Bone marrow smear:
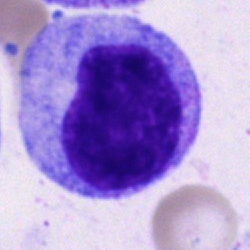

Classification = promyelocyte.